Bone marrow aspirate smear — 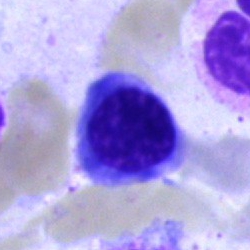

Morphology consistent with a normoblast.